Single-cell crop · bone marrow smear · May-Grünwald-Giemsa stain:
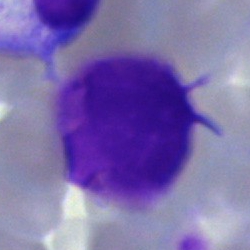 Impression — artefact.